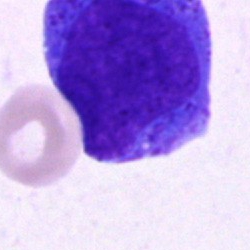Impression — progranulocyte.